Bone marrow aspirate smear
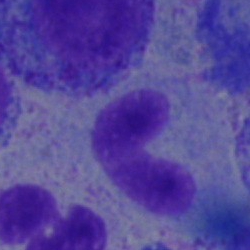
Classification — band-form neutrophil.